May-Grünwald-Giemsa stain; bone marrow aspirate smear:
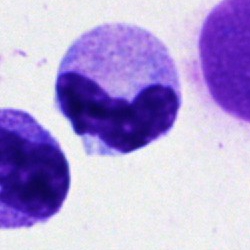Morphological class — neutrophil (band).